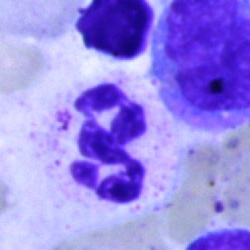
Specimen: bone marrow aspirate smear.
Morphological class: neutrophil (segmented).